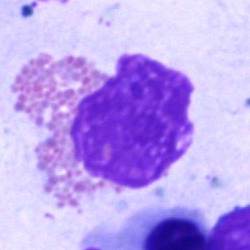Specimen: bone marrow smear.
Cell: eosinophilic granulocyte.
Lineage: myeloid.